Bone marrow smear:
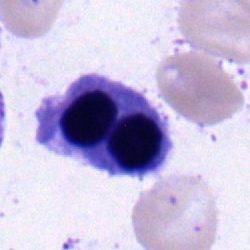{"cell_type": "nucleated red blood cell"}